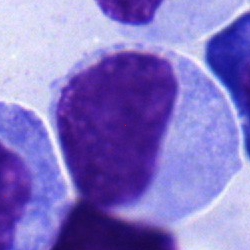Myelocyte.